May-Grünwald-Giemsa stain. Bone marrow smear: 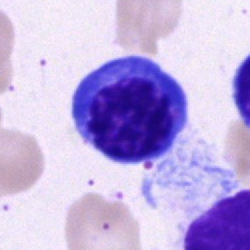
Morphology — nucleated red blood cell.